Bone marrow smear.
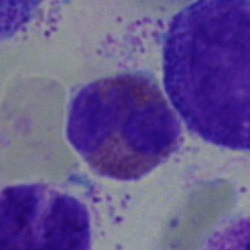The cell shown is an eosinophil.